Bone marrow aspirate smear — 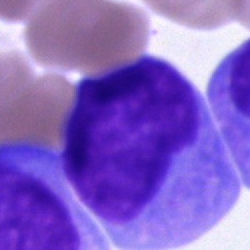Specimen: bone marrow aspirate smear.
Cell type: blast.